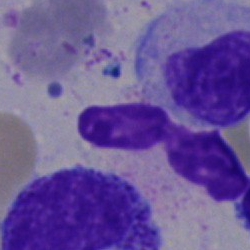

Classification: artifact.